Bone marrow aspirate smear.
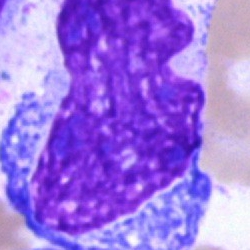{"cell_type": "artifact"}